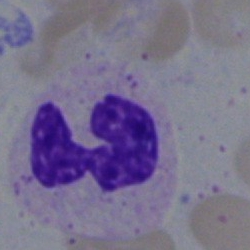 Cell = segmented neutrophil.